Bone marrow smear.
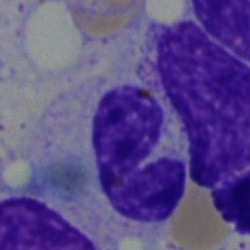This is a band-form neutrophil.